Bone marrow aspirate smear: 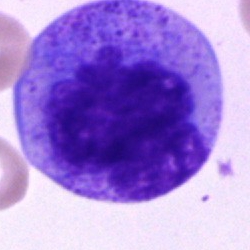 Morphological class = promyelocyte.